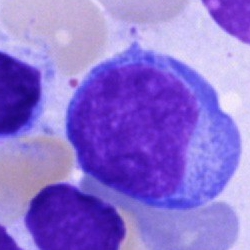Morphological class: blast cell.